Bone marrow smear: 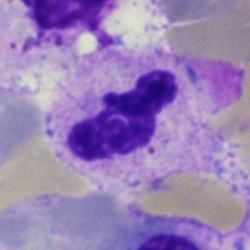
Cell at the center identified as a neutrophil (segmented).